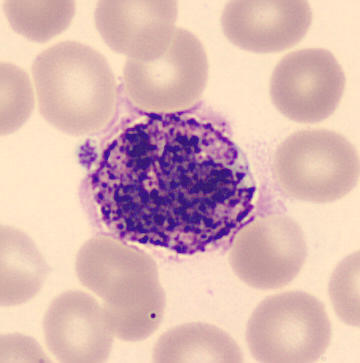
The cell is basophilic granulocyte.